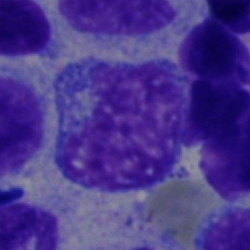 {"cell_type": "unidentifiable cell"}